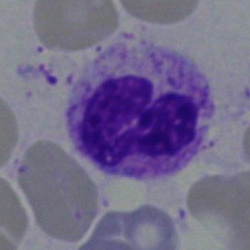 Specimen: bone marrow aspirate smear.
Cell: band neutrophil.